Bone marrow aspirate smear · image size 250×250.
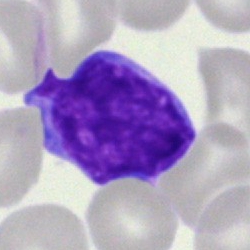 Q: What cell is this?
A: This is a blast.